Bone marrow aspirate smear · 250×250 · single-cell crop
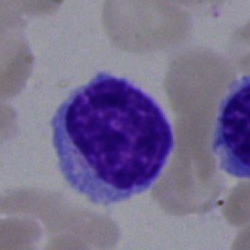 Morphology consistent with a lymphocyte.